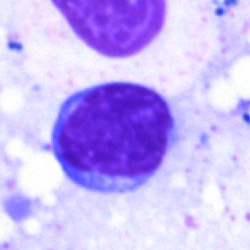Specimen: bone marrow aspirate smear.
Morphological class: lymphocyte.
Lineage: lymphoid.